Bone marrow smear · MGG-stained.
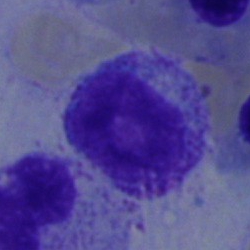

Specimen: bone marrow smear.
Cell type: myelocyte.
Lineage: myeloid.